Bone marrow aspirate smear; Pappenheim-stained:
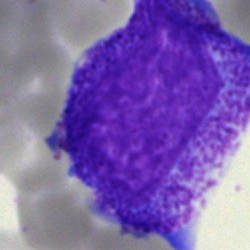 A progranulocyte.